Bone marrow aspirate smear. Single-cell crop: 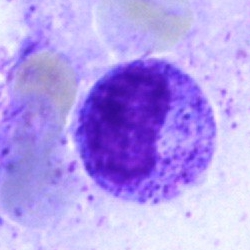

A metamyelocyte.